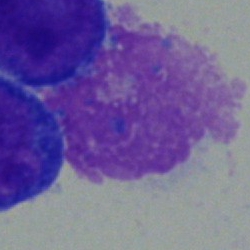
The morphological class is artifact.